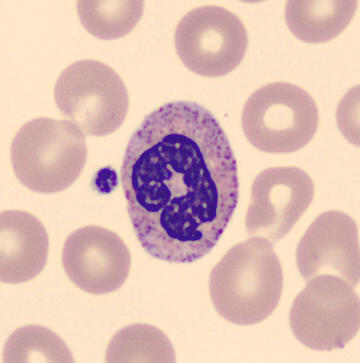
Peripheral blood film. Cropped around one cell.
{"cell_type": "band neutrophil", "lineage": "myeloid"}